Bone marrow aspirate smear: 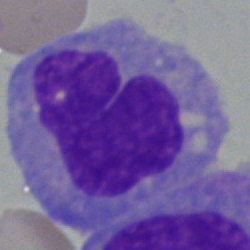
Specimen: bone marrow aspirate smear.
Classification: monocyte.